250 by 250 pixels · bone marrow aspirate smear: 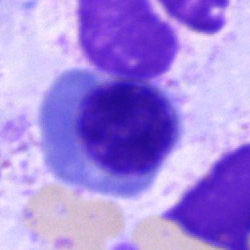 Specimen: bone marrow smear.
Cell: normoblast.
Lineage: erythroid.